Bone marrow aspirate smear · MGG-stained: 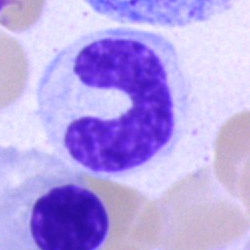

Showing a band neutrophil.